Bone marrow smear: 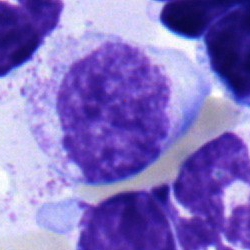

Q: What cell is this?
A: A myelocyte.